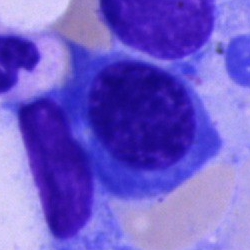Q: What cell is this?
A: A nucleated red blood cell.